Bone marrow aspirate smear
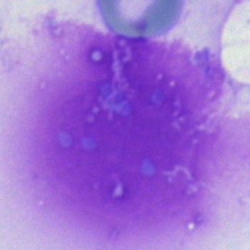 Classification — artifact.